250×250 · 40× objective, oil immersion · bone marrow aspirate smear.
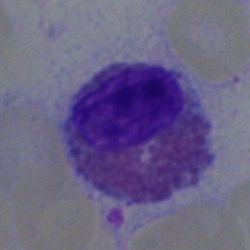
Morphology — eosinophilic granulocyte.